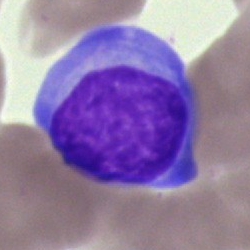

The morphological class is lymphocyte.